Field centered on one cell; peripheral blood smear; 400 by 400 pixels:
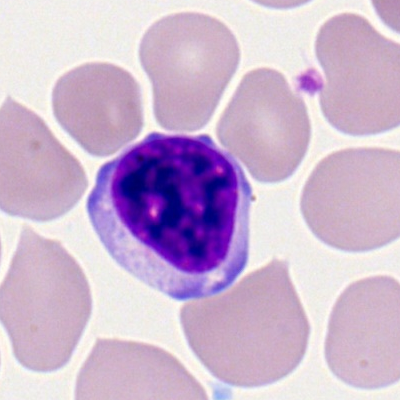

Showing a typical lymphocyte.